Bone marrow smear; brightfield microscopy, 40× oil immersion.
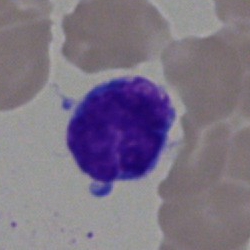
Cell at the center identified as a lymphocyte.